Field centered on one cell; bone marrow smear; 250×250
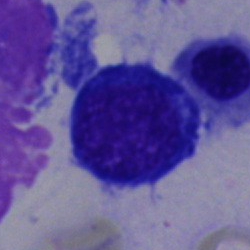

This is an erythroblast.